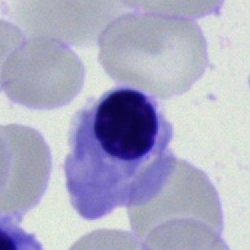

This is a nucleated red blood cell.